Field centered on one cell · bone marrow smear.
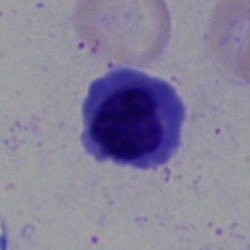

The classification is nucleated red cell.